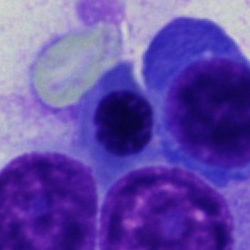
The morphological class is nucleated red cell.